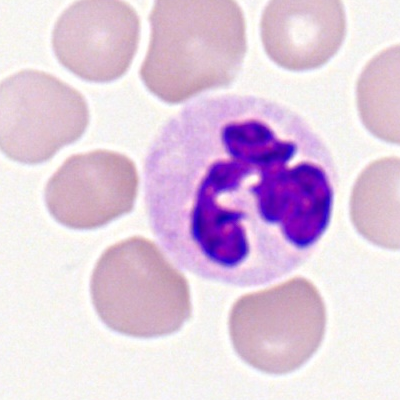 {"cell_type": "segmented neutrophil", "lineage": "myeloid"}